Bone marrow aspirate smear · 250 by 250 pixels
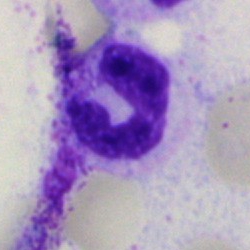The cell shown is a polymorphonuclear neutrophil.